250 by 250 pixels · bone marrow smear
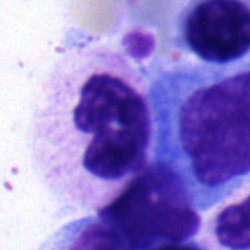{"cell_type": "neutrophil (band)", "lineage": "myeloid"}